250 by 250 pixels · bone marrow aspirate smear — 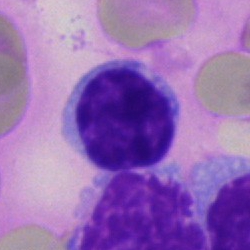
Cell type = lymphocyte.